250×250 px. Bone marrow smear:
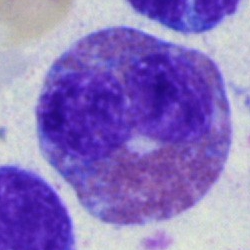
Cell at the center identified as an eosinophil.